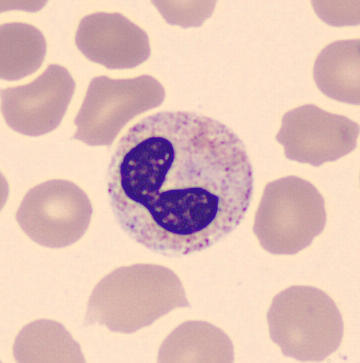A band-form neutrophil.